Bone marrow smear · Pappenheim-stained — 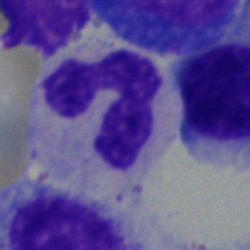The cell is neutrophil (segmented).